Bone marrow aspirate smear; brightfield, 40× oil-immersion objective — 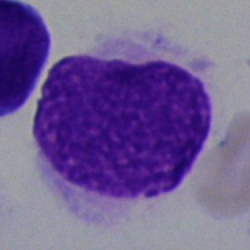
Artifact.